40× oil immersion · bone marrow aspirate smear.
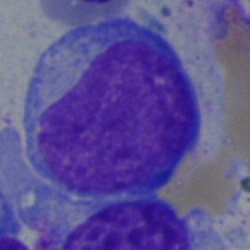
Cell — blast cell.